Brightfield microscopy, 40× oil immersion · bone marrow smear: 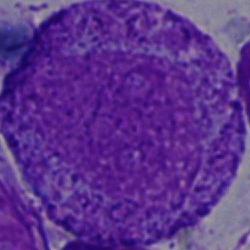

Morphology consistent with a promyelocyte.